May-Grünwald-Giemsa stain; bone marrow aspirate smear; brightfield microscopy, 40× oil immersion: 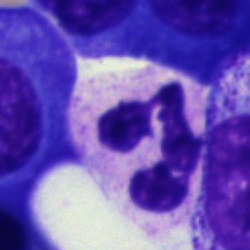
This is a neutrophil (segmented).